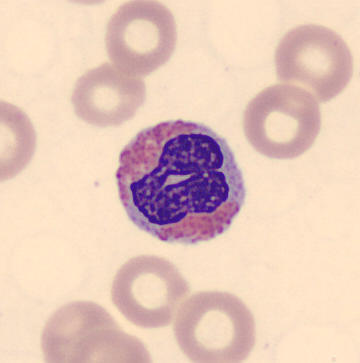
Q: Which cell type is shown here?
A: Eosinophilic granulocyte.